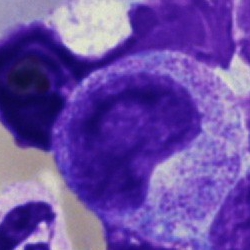

Specimen: bone marrow aspirate smear.
Morphological class: metamyelocyte.